May-Grünwald-Giemsa/Pappenheim stain. 40× oil immersion. Bone marrow smear:
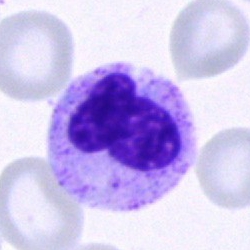

Showing a polymorphonuclear neutrophil.